Bone marrow smear
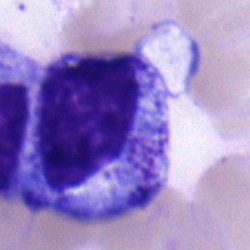

Q: What cell is this?
A: Metamyelocyte.